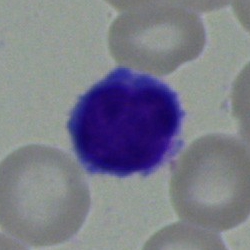
Impression → lymphocyte.